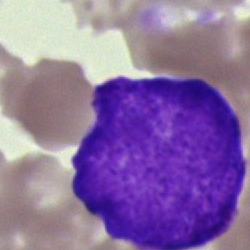{"cell_type": "blast"}